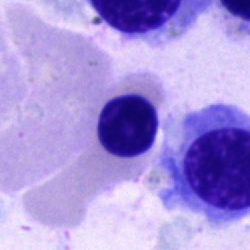Cell type — erythroblast.